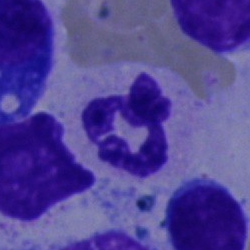Cell type = segmented neutrophil.